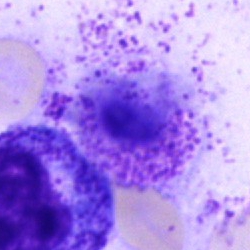

Q: What is shown here?
A: Artifact.